May-Grünwald-Giemsa stain; bone marrow smear; 250×250:
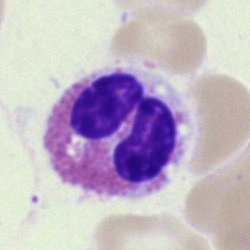The cell is eosinophilic granulocyte.